Peripheral blood smear · image size 400×400
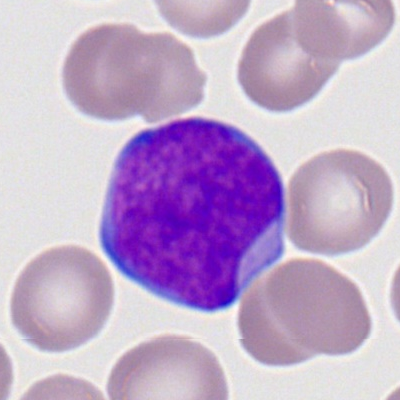
The cell is myeloblast.